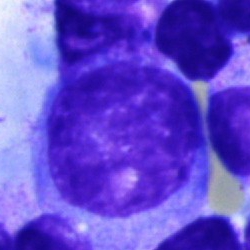 Specimen: bone marrow aspirate smear.
Cell type: blast.